Pappenheim-stained · 250×250 · bone marrow aspirate smear — 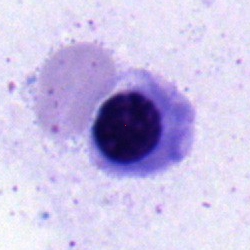
Specimen: bone marrow smear.
Cell type: erythroblast.